250×250. Bone marrow aspirate smear. Brightfield microscopy, 40× oil immersion — 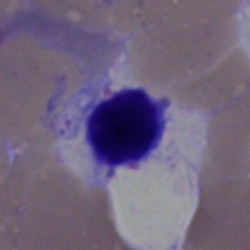Classification = lymphocyte.